Bone marrow smear:
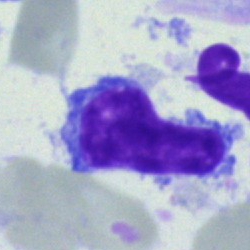The cell shown is a lymphocyte.